Bone marrow smear:
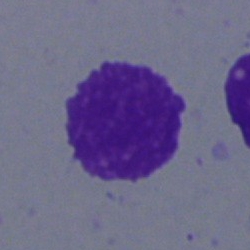The cell is artifact.